May-Grünwald-Giemsa stain; 250×250 px; bone marrow aspirate smear:
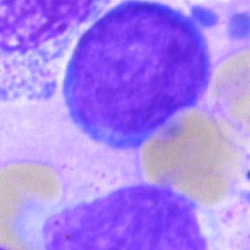 Morphology → blast.